Bone marrow smear: 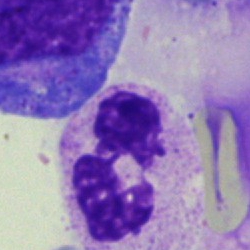

Cell at the center identified as a neutrophil (segmented).